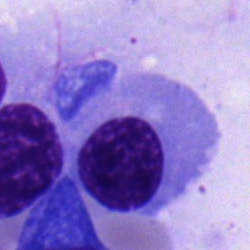
Q: What type of cell is this?
A: It is a nucleated red blood cell.